Peripheral blood film.
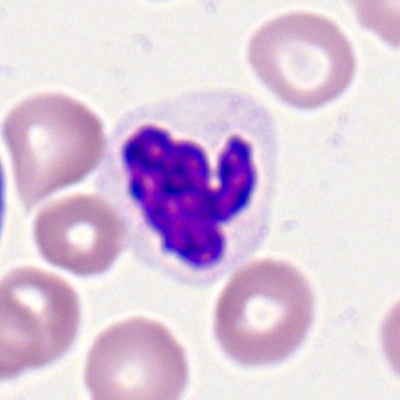
Cell at the center identified as a neutrophil (segmented).